Bone marrow aspirate smear — 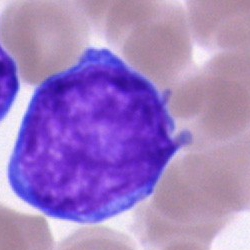 Impression — blast cell.